Bone marrow aspirate smear
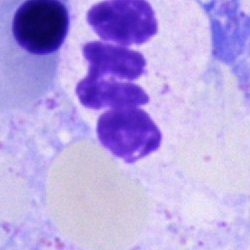Specimen: bone marrow smear.
Morphological class: neutrophil (segmented).
Lineage: myeloid.